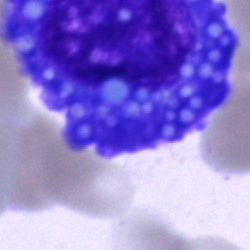
Classification: plasmacyte.